Bone marrow smear. Pappenheim-stained.
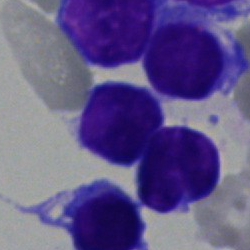 Morphology consistent with a lymphocyte.